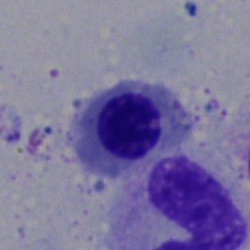

Bone marrow smear showing a nucleated red blood cell.